40× oil immersion · bone marrow smear · MGG-stained.
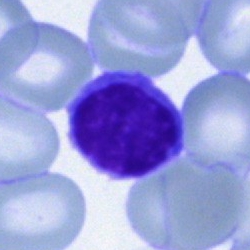

Morphology → lymphocyte.